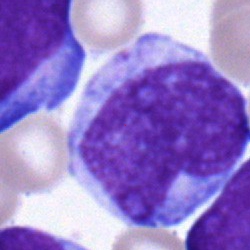Q: What cell is this?
A: It is a monocyte.